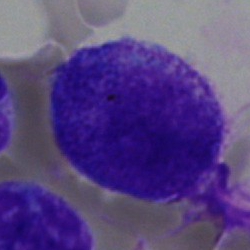 Classification = progranulocyte.